May-Grünwald-Giemsa/Pappenheim stain · bone marrow aspirate smear.
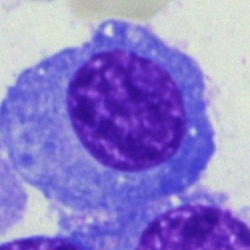
Q: Which cell type is shown here?
A: This is a plasma cell.